Bone marrow aspirate smear; May-Grünwald-Giemsa/Pappenheim stain:
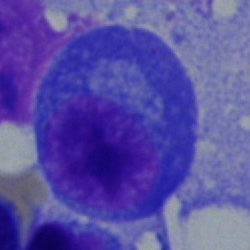

Morphological class = plasmacyte.